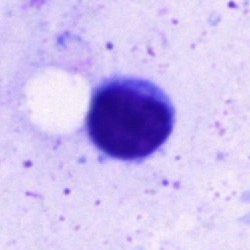

Q: What is shown here?
A: It is a lymphocyte.